Bone marrow aspirate smear · cropped around one cell — 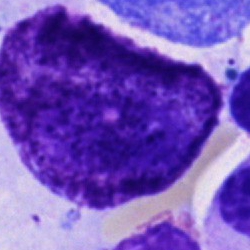Specimen: bone marrow smear.
Cell type: other cell type.